Bone marrow aspirate smear:
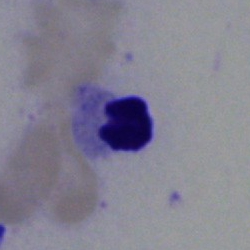
Nucleated red blood cell.